Bone marrow aspirate smear · image size 250×250 — 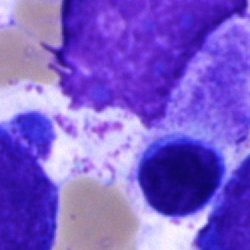
Cell: lymphocyte.